Cell of interest centered in the field; image size 250×250; bone marrow aspirate smear — 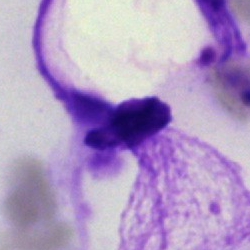

An artifact.